250×250. Bone marrow smear — 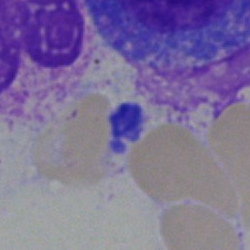

Artifact.